Bone marrow aspirate smear
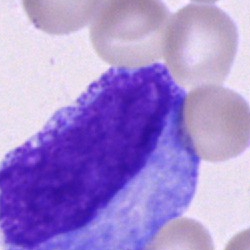

Impression — progranulocyte.